Bone marrow smear: 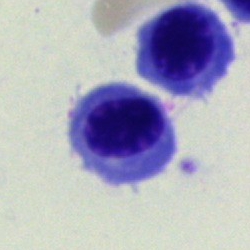
Showing a nucleated red cell.